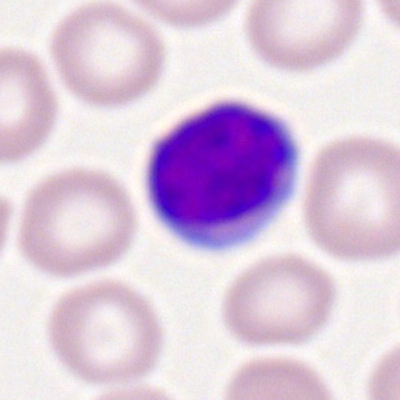
{"cell_type": "typical lymphocyte"}